250 by 250 pixels; bone marrow aspirate smear:
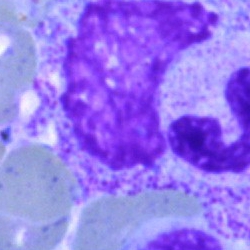
{"cell_type": "artifact"}